Bone marrow aspirate smear · 40× oil immersion:
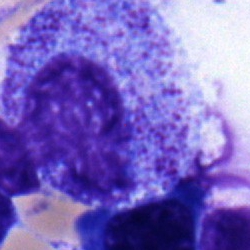 Impression — progranulocyte.